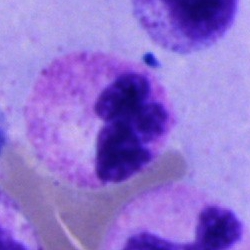 The cell is segmented neutrophil.